Bone marrow aspirate smear: 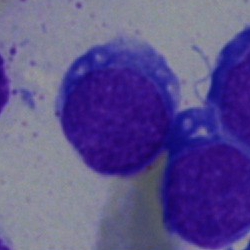Cell — blast.